100× oil immersion, 14.14 px/µm. Peripheral blood smear.
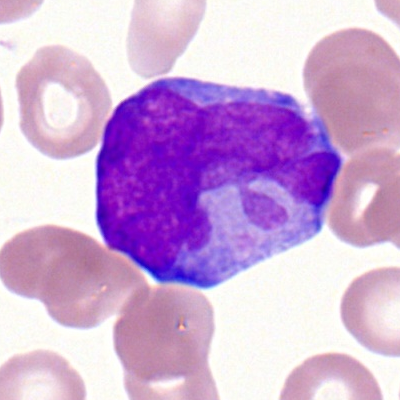

Classification: myeloblast.